Bone marrow smear: 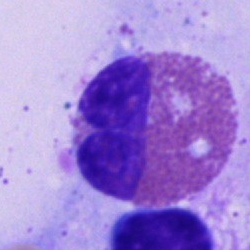

Morphological class = eosinophilic granulocyte.